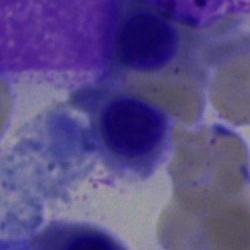Single-cell crop from a bone marrow smear: nucleated red cell.